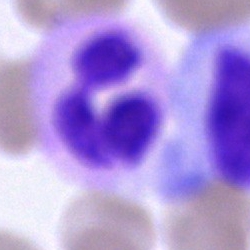
Bone marrow aspirate smear, cell at the center — polymorphonuclear neutrophil.